Bone marrow aspirate smear: 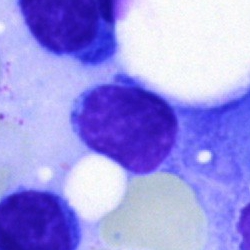

Cell at the center identified as a lymphocyte.